Bone marrow aspirate smear. May-Grünwald-Giemsa/Pappenheim stain. 250×250.
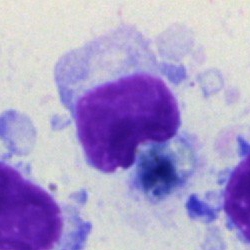 Impression → lymphocyte.